250×250 px; bone marrow smear; 40× objective, oil immersion.
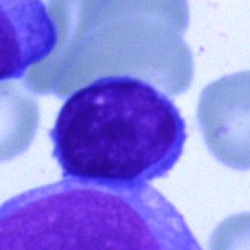A lymphocyte.